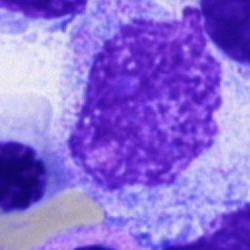 Single-cell crop from a bone marrow smear: artefact.